Peripheral blood film — 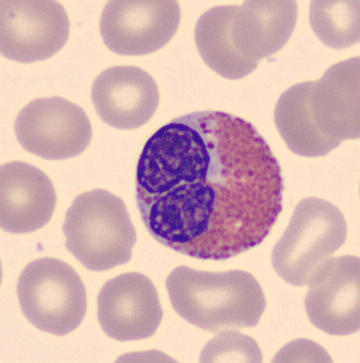 An eosinophil.